Bone marrow aspirate smear · May-Grünwald-Giemsa stain
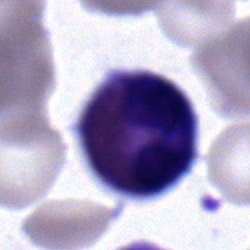Specimen: bone marrow aspirate smear.
Morphological class: eosinophil.
Lineage: myeloid.